Single-cell crop · bone marrow smear · 40× objective, oil immersion:
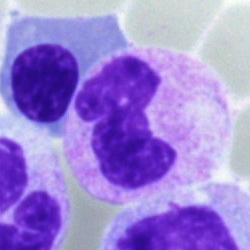Specimen: bone marrow aspirate smear.
Cell: polymorphonuclear neutrophil.
Lineage: myeloid.